Bone marrow aspirate smear. 40× oil immersion.
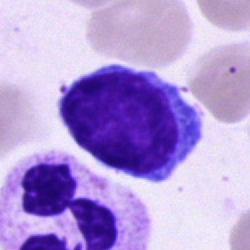This is a lymphocyte.